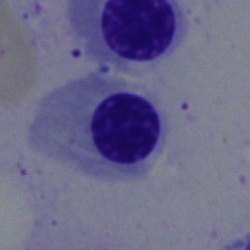
This is a nucleated red blood cell.